Brightfield microscopy, 40× oil immersion. Bone marrow smear — 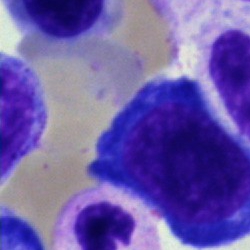
Q: Identify the cell.
A: This is a normoblast.